Bone marrow smear. Brightfield, 40× oil-immersion objective — 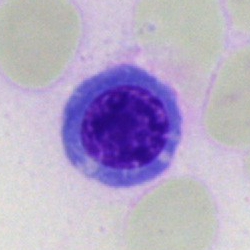 Specimen: bone marrow aspirate smear.
Cell: erythroblast.
Lineage: erythroid.